Bone marrow aspirate smear.
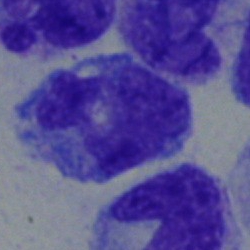Monocyte.